250 by 250 pixels · May-Grünwald-Giemsa stain · bone marrow smear.
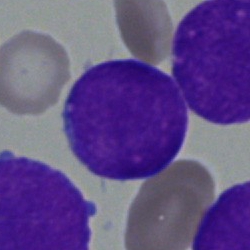 Q: What cell is this?
A: Blast.